Bone marrow aspirate smear.
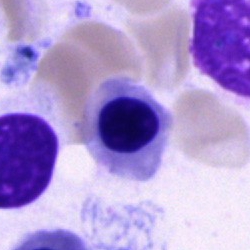
This is a nucleated red cell.